Bone marrow aspirate smear. Cropped around one cell: 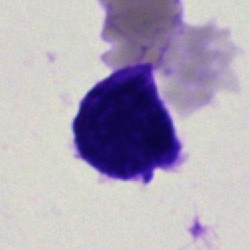
Q: What is the morphological classification of this cell?
A: It is a blast.